Bone marrow aspirate smear.
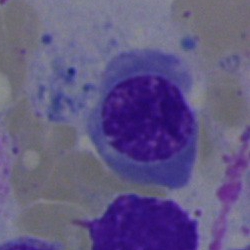

A nucleated red blood cell.